Bone marrow smear. 250×250. May-Grünwald-Giemsa stain: 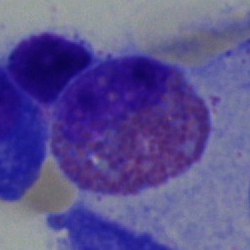

Classification = eosinophil.